Bone marrow aspirate smear; image size 250×250.
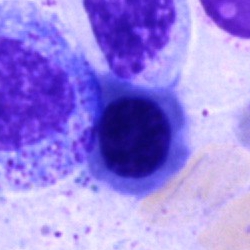

Q: Which cell type is shown here?
A: It is a nucleated red blood cell.